Peripheral blood film: 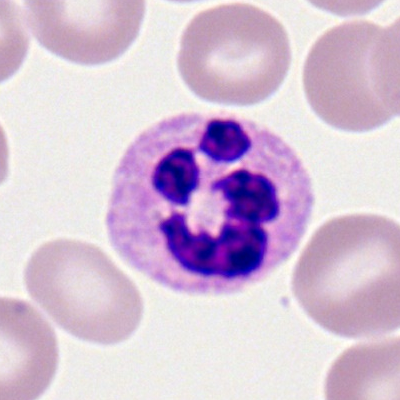 Segmented neutrophil.